Bone marrow aspirate smear:
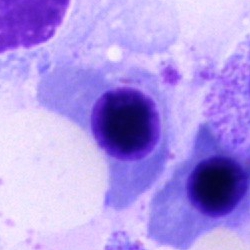
This is a nucleated red cell.